Bone marrow smear; 250×250 px.
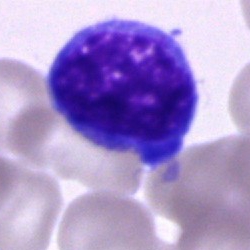

Q: What is the morphological classification of this cell?
A: It is an unidentifiable cell.